Cropped around one cell; bone marrow smear.
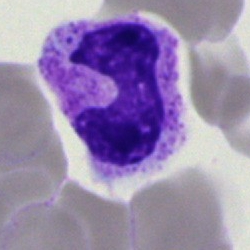
Cell — band-form neutrophil.